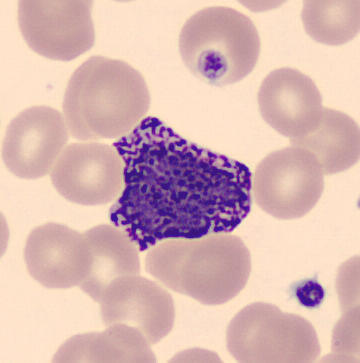 MGG-stained. Peripheral blood smear.

The cell is basophilic granulocyte.